Bone marrow aspirate smear · May-Grünwald-Giemsa stain · 250×250 px: 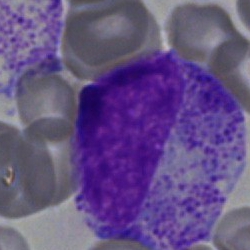 Morphological class: myelocyte.